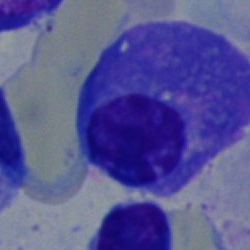
Q: What is shown here?
A: This is a plasmacyte.